Bone marrow smear
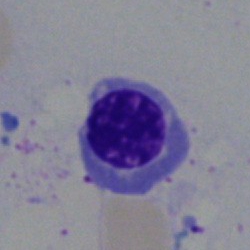

Cell: nucleated red cell.